Bone marrow smear.
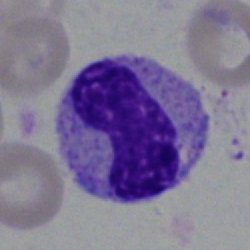

Q: What type of cell is this?
A: A band-form neutrophil.